Bone marrow aspirate smear — 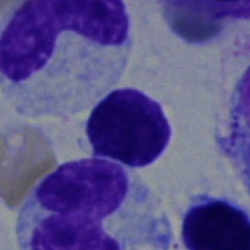
Showing a lymphocyte.